Brightfield, 40× oil-immersion objective. Bone marrow smear
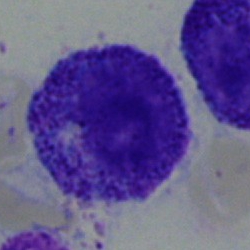 Q: What type of cell is this?
A: A myelocyte.